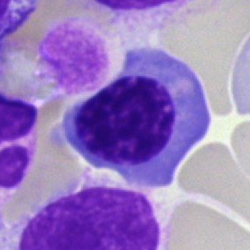
Q: What cell is this?
A: This is a nucleated red blood cell.